Bone marrow smear:
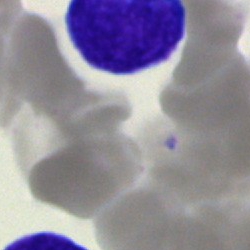Morphology consistent with an unidentifiable cell.